Bone marrow aspirate smear.
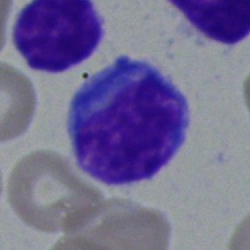
A lymphocyte.